Bone marrow smear · brightfield, 40× oil-immersion objective
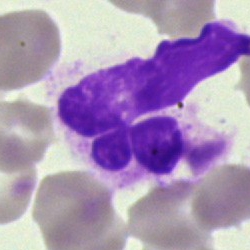Morphological class = artifact.